40× oil immersion · single-cell crop · bone marrow aspirate smear — 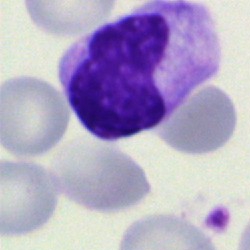 Q: Identify the cell.
A: This is a metamyelocyte.